40× oil immersion. Cropped around one cell. Bone marrow aspirate smear.
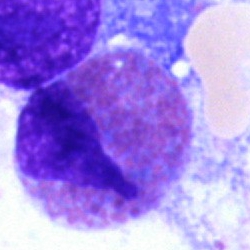Cell: eosinophil.